Bone marrow aspirate smear.
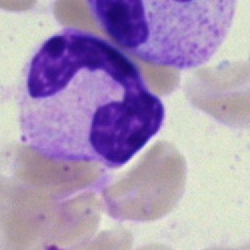
Cell at the center identified as a polymorphonuclear neutrophil.